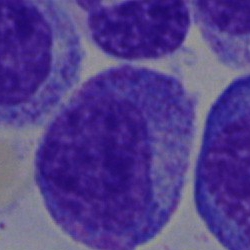A promyelocyte.